Bone marrow smear
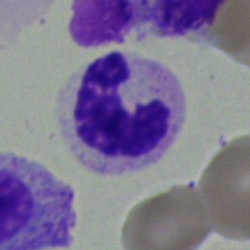 Cell at the center identified as a polymorphonuclear neutrophil.